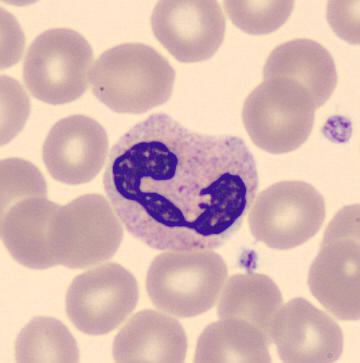
Image: 360×363 px. Peripheral blood smear. The cell type is neutrophil (segmented).